Bone marrow aspirate smear: 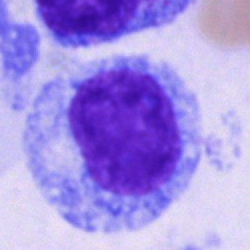
Morphology → progranulocyte.